Bone marrow smear. Cropped around one cell: 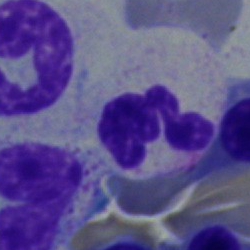
Q: What cell is this?
A: It is a neutrophil (segmented).